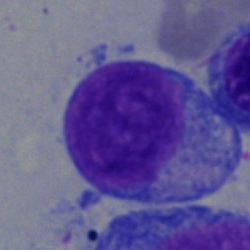Impression → blast cell.